Bone marrow smear
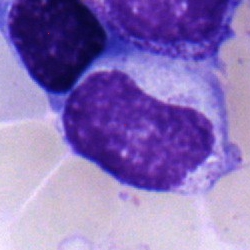
Metamyelocyte.